Bone marrow aspirate smear:
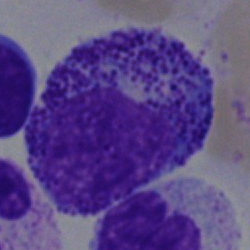

This is a promyelocyte.